Bone marrow smear:
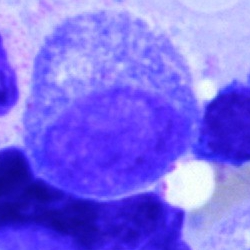Classification: progranulocyte.